Bone marrow aspirate smear · image size 250×250: 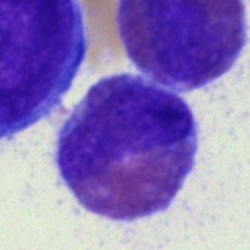
{"cell_type": "basophil"}